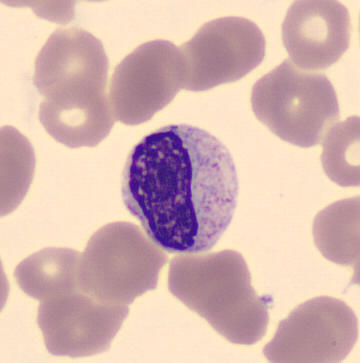Morphology consistent with a metamyelocyte.
Automated cell imaging (CellaVision DM96). Peripheral blood film.